Bone marrow aspirate smear. 40× objective, oil immersion:
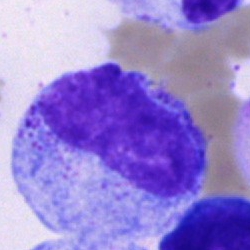Q: What is the morphological classification of this cell?
A: It is a progranulocyte.